Bone marrow aspirate smear.
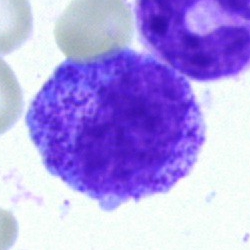Morphological class = myelocyte.